Bone marrow aspirate smear; May-Grünwald-Giemsa/Pappenheim stain
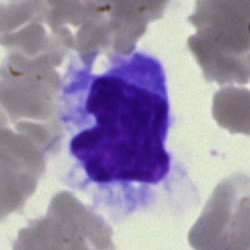Q: What is shown here?
A: An artifact.